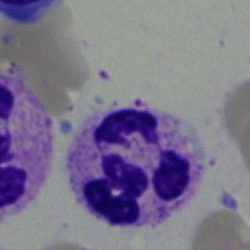

Cell at the center identified as a segmented neutrophil.